Bone marrow smear. 250×250 px. Brightfield microscopy, 40× oil immersion — 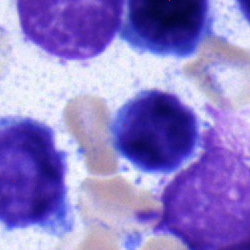
Specimen: bone marrow smear.
Morphological class: lymphocyte.
Lineage: lymphoid.